Bone marrow aspirate smear — 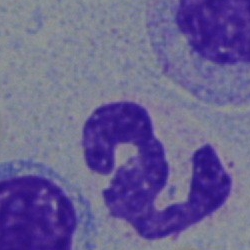 Specimen: bone marrow smear.
Cell type: segmented neutrophil.
Lineage: myeloid.